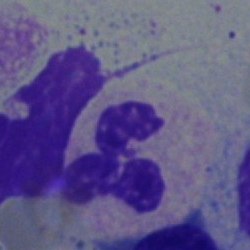Showing a polymorphonuclear neutrophil.